Bone marrow aspirate smear
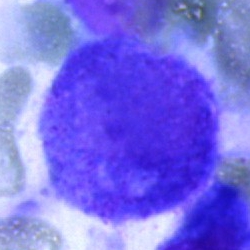The cell shown is a progranulocyte.